250×250. Bone marrow aspirate smear. May-Grünwald-Giemsa stain:
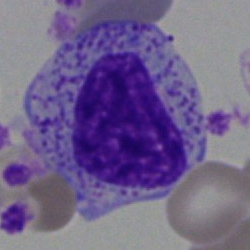Morphology — myelocyte.